Bone marrow smear.
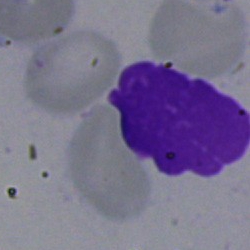
Q: What is shown here?
A: Artefact.